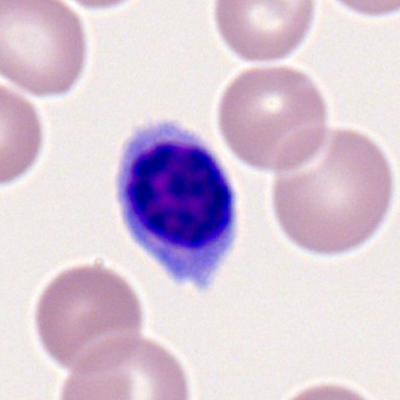Specimen: peripheral blood film.
Cell: typical lymphocyte.
Lineage: lymphoid.